Peripheral blood smear · image size 400×400 · field centered on one cell:
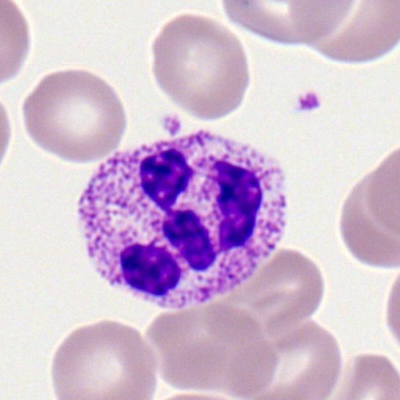

Impression → neutrophil (segmented).